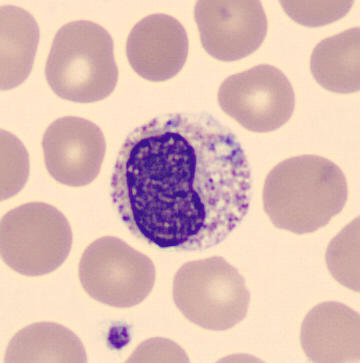

Acquisition: Peripheral blood film. Field centered on one cell. Cell at the center identified as a metamyelocyte.